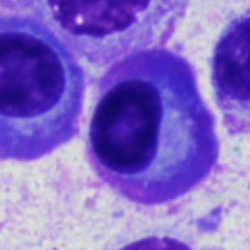

Specimen: bone marrow smear.
Classification: plasma cell.
Lineage: lymphoid.